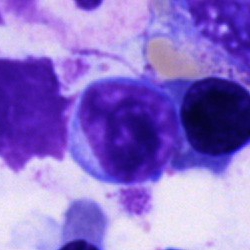Morphological class: lymphocyte.